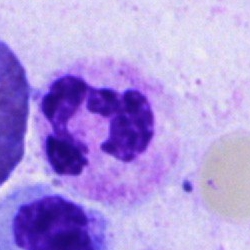

This is a neutrophil (segmented).